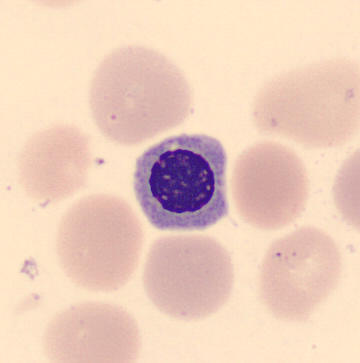Peripheral blood film.

Q: Which cell type is shown here?
A: Nucleated red cell.